Brightfield, 40× oil-immersion objective. Bone marrow smear. Image size 250×250
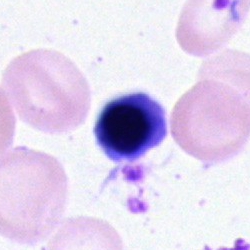 Cell at the center identified as a normoblast.